Single-cell crop · bone marrow aspirate smear:
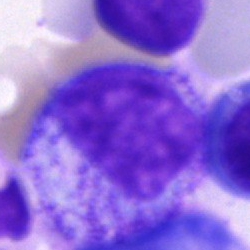
Morphology — segmented neutrophil.